250×250 px · bone marrow aspirate smear: 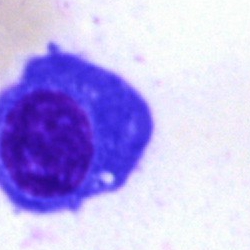 The morphological class is plasma cell.